40× objective, oil immersion · bone marrow smear:
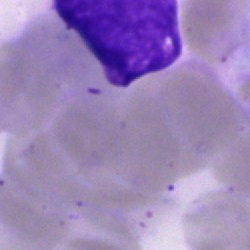Specimen: bone marrow smear.
Morphological class: artefact.